Bone marrow smear.
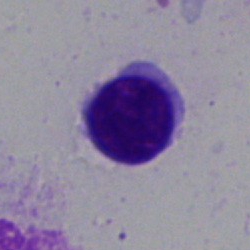Impression — lymphocyte.